Bone marrow aspirate smear; image size 250×250 — 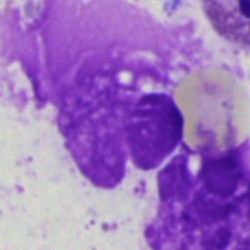 Morphological class: artefact.